Bone marrow aspirate smear — 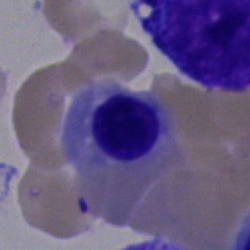

Classification = nucleated red blood cell.